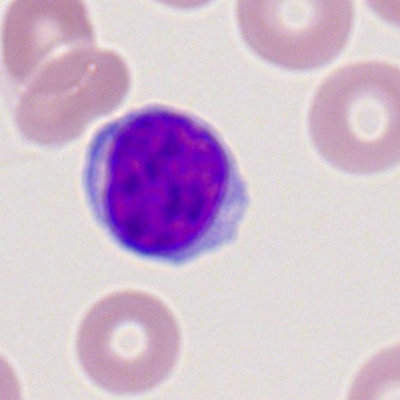 A lymphocyte on a peripheral blood smear.